Bone marrow aspirate smear; 250×250 px:
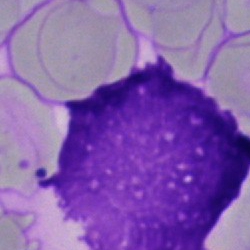
Impression → artifact.